Bone marrow aspirate smear:
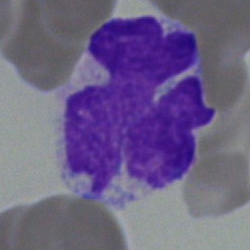
Cell: artefact.